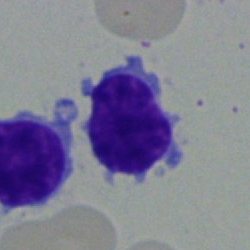

This is a lymphocyte.